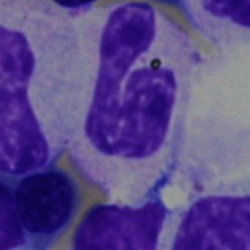Morphological class = band-form neutrophil.